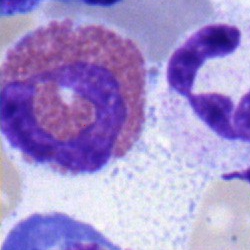Classification = eosinophil.